Bone marrow aspirate smear · May-Grünwald-Giemsa stain · cell of interest centered in the field
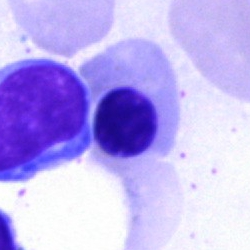Morphology consistent with a nucleated red cell.